Bone marrow smear: 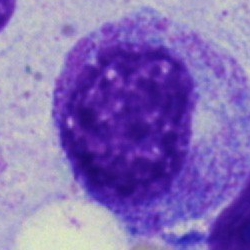
{"cell_type": "myelocyte"}